Field centered on one cell · peripheral blood film
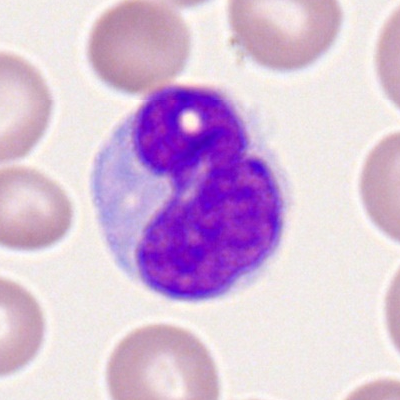

Cell: monocyte.